Bone marrow aspirate smear. 250×250 px — 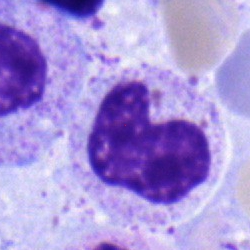The cell shown is a band neutrophil.